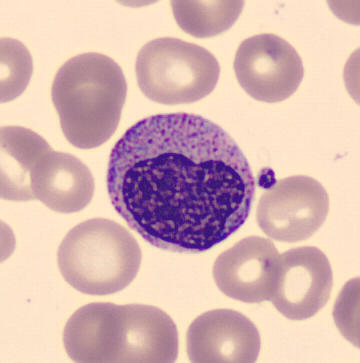
Q: What is this?
A: A myelocyte.

Acquisition: Peripheral blood film.